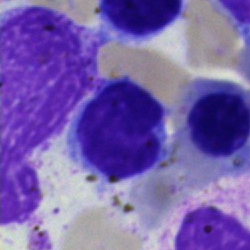 Bone marrow smear showing a lymphocyte.